Bone marrow aspirate smear: 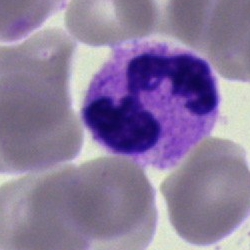

Specimen: bone marrow aspirate smear.
Cell: polymorphonuclear neutrophil.
Lineage: myeloid.